Bone marrow smear; cropped around one cell:
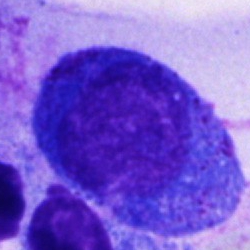

Cell: progranulocyte.